Bone marrow aspirate smear. 40× oil immersion. May-Grünwald-Giemsa/Pappenheim stain:
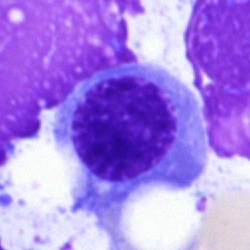

This is a nucleated red blood cell.